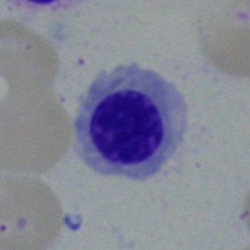 Specimen: bone marrow smear.
Cell: nucleated red cell.
Lineage: erythroid.